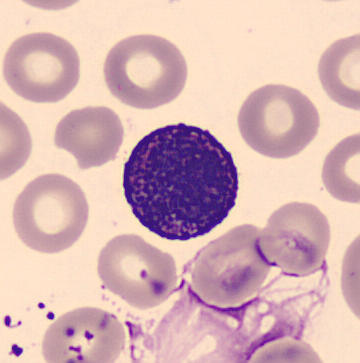

Morphological class = basophil.